Bone marrow smear; image size 250×250
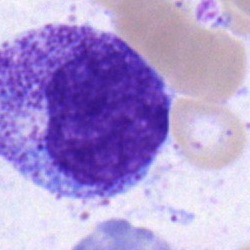Q: Identify the cell.
A: This is a myelocyte.